Bone marrow smear: 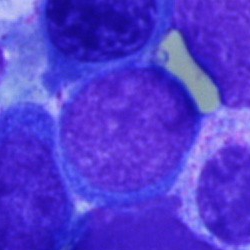
Showing a blast cell.